Bone marrow smear — 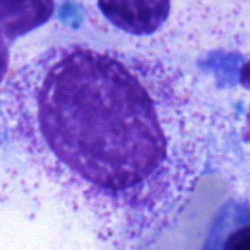 The cell shown is a myelocyte.